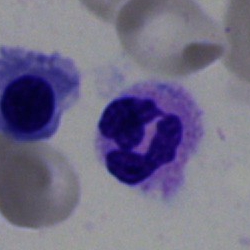 Single-cell crop from a bone marrow smear: segmented neutrophil.